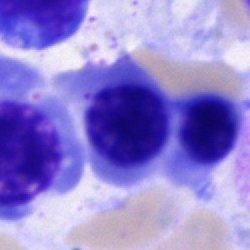 Classification — normoblast.